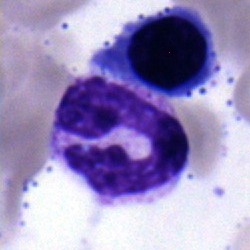 Cell at the center identified as a polymorphonuclear neutrophil.